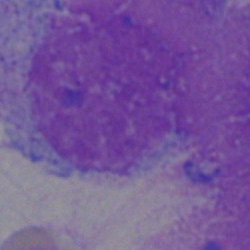Cell — artifact.